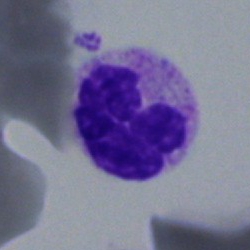

The cell shown is a segmented neutrophil.